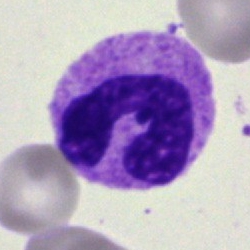

Q: What cell is this?
A: A polymorphonuclear neutrophil.